250 by 250 pixels; bone marrow aspirate smear — 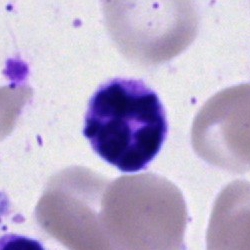 Specimen: bone marrow aspirate smear.
Cell: segmented neutrophil.
Lineage: myeloid.